Peripheral blood smear — 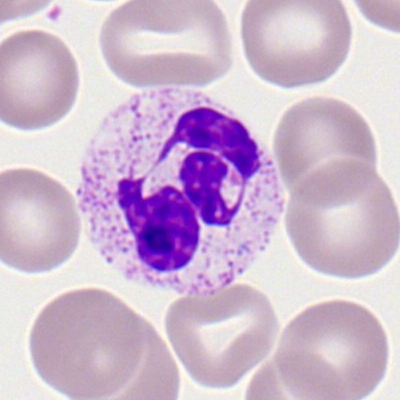 Cell type — neutrophil (segmented).